Bone marrow smear.
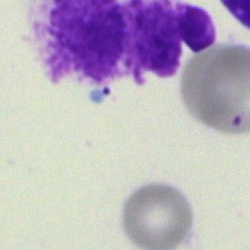

Cell type = artefact.